Cell of interest centered in the field · bone marrow aspirate smear · 40× oil immersion — 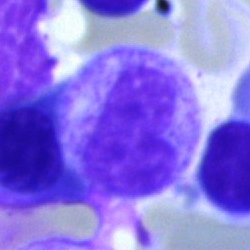
Morphology consistent with a metamyelocyte.